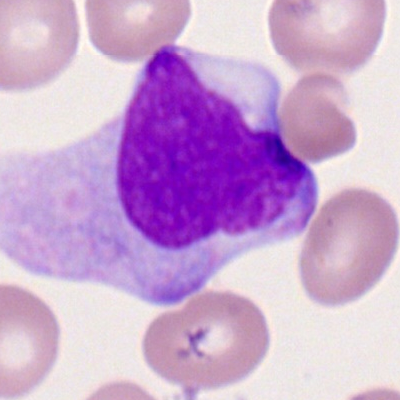 A monoblast on a peripheral blood smear.